Peripheral blood film. Field centered on one cell.
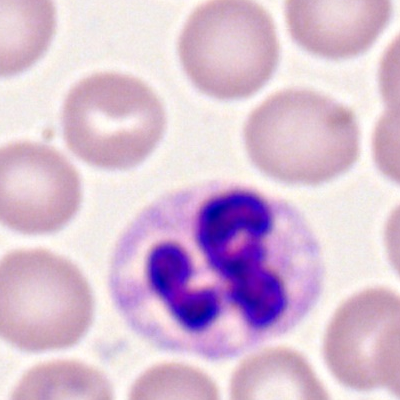

Specimen: peripheral blood smear.
Classification: neutrophil (segmented).
Lineage: myeloid.